Bone marrow aspirate smear: 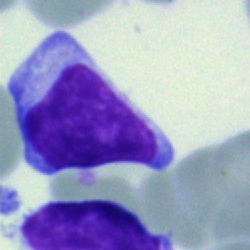Showing a lymphocyte.